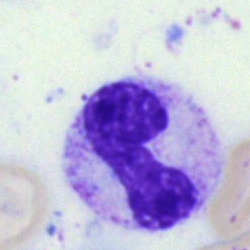 A segmented neutrophil on a bone marrow smear.